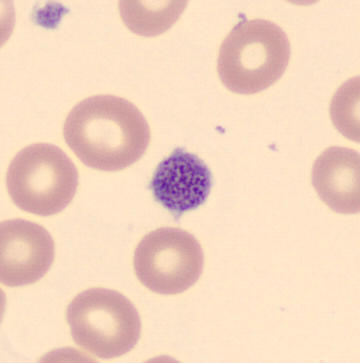

Cell type = platelet (thrombocyte). Preparation: Peripheral blood film.